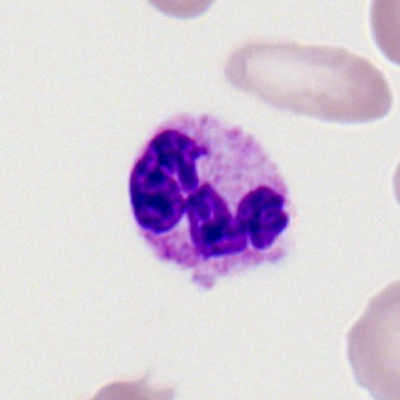 Classification: polymorphonuclear neutrophil.